Bone marrow aspirate smear; brightfield, 40× oil-immersion objective; field centered on one cell.
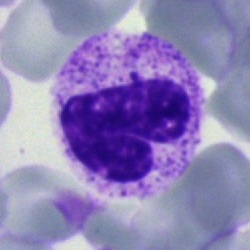 {"cell_type": "segmented neutrophil"}